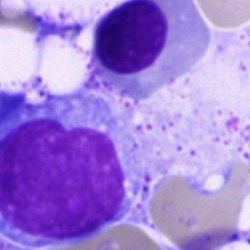Showing a normoblast.